Bone marrow smear; Pappenheim-stained:
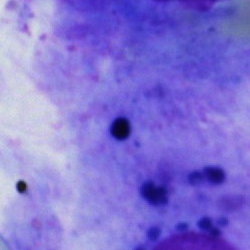 {"cell_type": "artefact"}